Bone marrow aspirate smear.
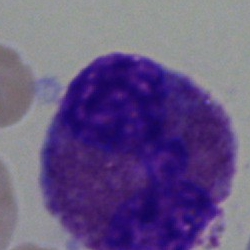

Morphological class: eosinophil.